Image size 250×250 · 40× objective, oil immersion · bone marrow smear — 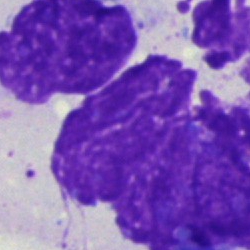 Cell type = artefact.